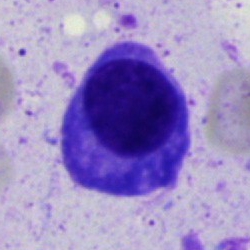 Impression → plasmacyte.